Bone marrow aspirate smear. Pappenheim-stained
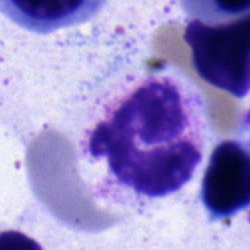
This is a segmented neutrophil.